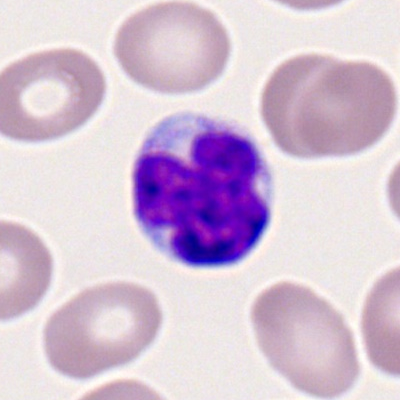Peripheral blood smear showing a typical lymphocyte.